Bone marrow smear
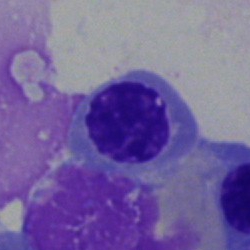Morphology → nucleated red blood cell.